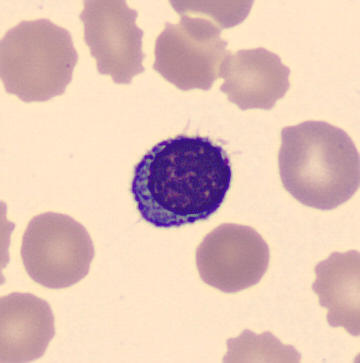 Q: What type of cell is this?
A: A lymphocyte.